Bone marrow smear: 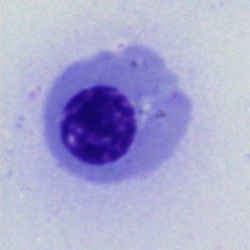

An erythroblast.